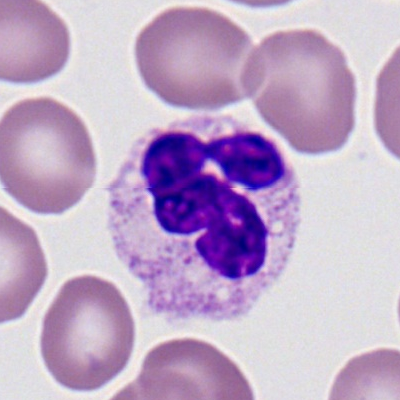

Classification: segmented neutrophil.